Bone marrow smear
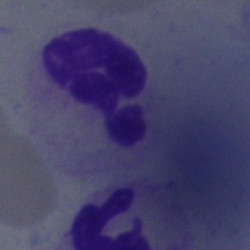 Segmented neutrophil.